Bone marrow aspirate smear — 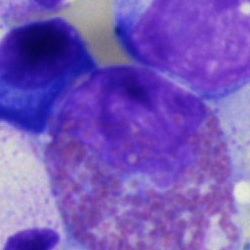 Q: Identify the cell.
A: An eosinophil.